Bone marrow smear; 40× oil immersion: 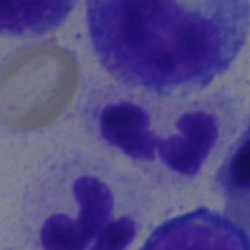
Specimen: bone marrow aspirate smear.
Morphological class: segmented neutrophil.
Lineage: myeloid.